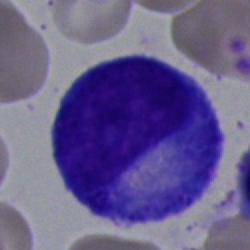 Specimen: bone marrow smear.
Cell: promyelocyte.
Lineage: myeloid.